Peripheral blood film: 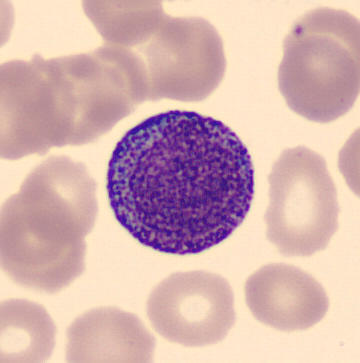
Q: Identify the cell.
A: It is a promyelocyte.